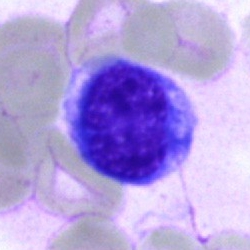 Showing a lymphocyte.